Bone marrow aspirate smear; cropped around one cell: 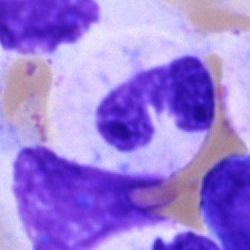

Q: What is shown here?
A: This is a neutrophil (segmented).